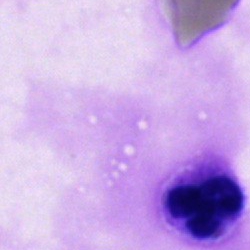 Bone marrow aspirate smear, cell at the center — neutrophil (segmented).